Peripheral blood film.
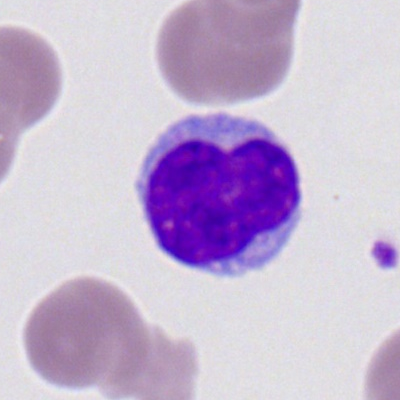
A lymphocyte.